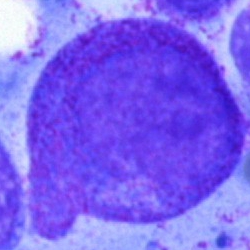
Morphology → promyelocyte.